Bone marrow aspirate smear — 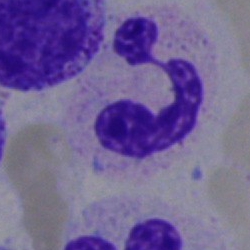
Cell = neutrophil (segmented).